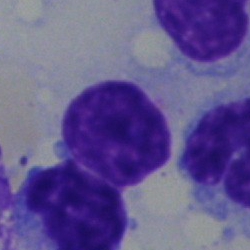
Lymphocyte.